Bone marrow smear
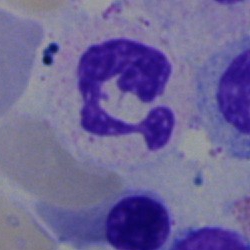A polymorphonuclear neutrophil.